Single-cell crop; peripheral blood film; 100× oil immersion.
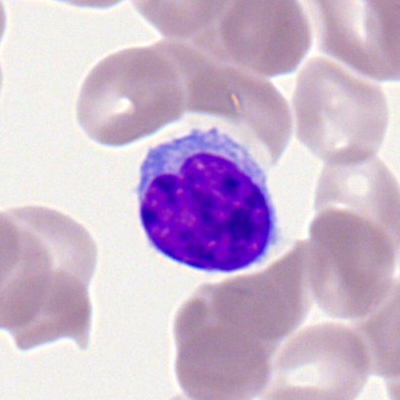Morphology consistent with a typical lymphocyte.